Pappenheim-stained. Bone marrow smear:
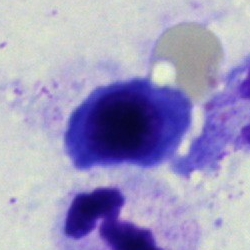 This is a nucleated red blood cell.